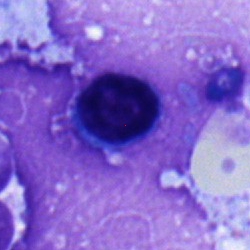Morphology consistent with a lymphocyte.